Bone marrow smear · image size 250×250: 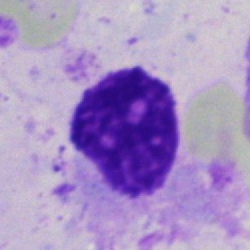

Specimen: bone marrow smear.
Morphological class: artifact.